40× objective, oil immersion · bone marrow aspirate smear.
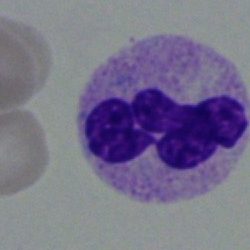Specimen: bone marrow smear.
Classification: neutrophil (segmented).
Lineage: myeloid.